Field centered on one cell · 250 by 250 pixels · bone marrow smear
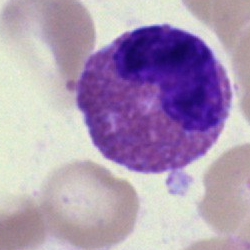
Cell at the center identified as an eosinophil.